Bone marrow smear · 40× oil immersion:
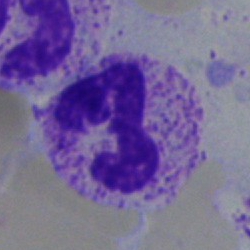

The cell shown is a polymorphonuclear neutrophil.